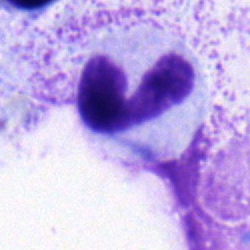Cell type: band-form neutrophil.